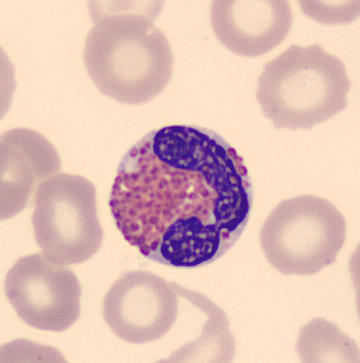

An eosinophil on a peripheral blood smear.